Bone marrow aspirate smear:
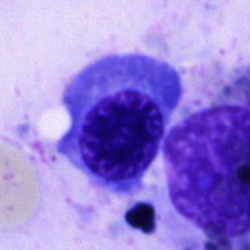 Showing a normoblast.